May-Grünwald-Giemsa/Pappenheim stain · bone marrow smear
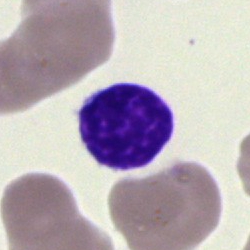

Morphological class — lymphocyte.